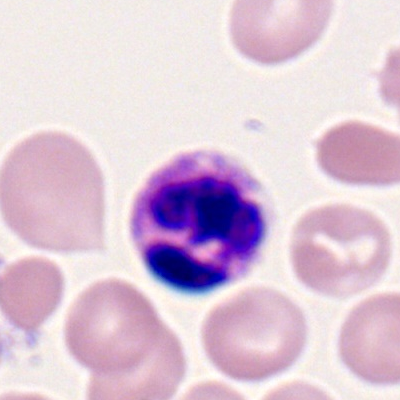
Morphological class = segmented neutrophil.